Bone marrow smear.
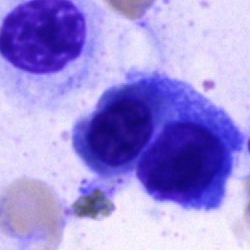 A nucleated red cell.